Bone marrow aspirate smear
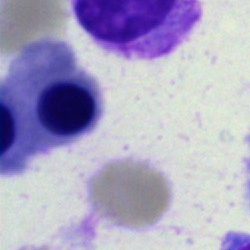 Q: What is the morphological classification of this cell?
A: A nucleated red cell.